Brightfield, 40× oil-immersion objective · bone marrow aspirate smear · 250×250:
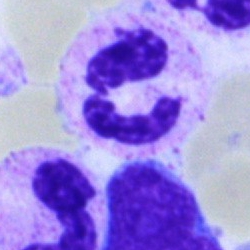 Morphology — polymorphonuclear neutrophil.